Bone marrow aspirate smear; 40× objective, oil immersion: 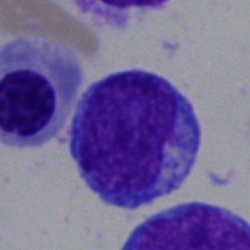

Impression — blast cell.